Bone marrow aspirate smear. Image size 250×250. May-Grünwald-Giemsa/Pappenheim stain.
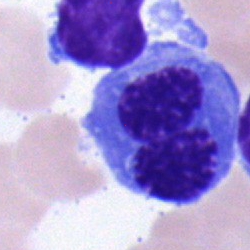Cell — nucleated red blood cell.